Bone marrow smear.
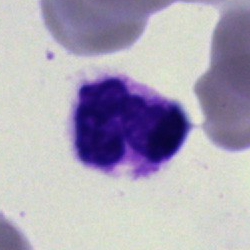

Impression — band neutrophil.